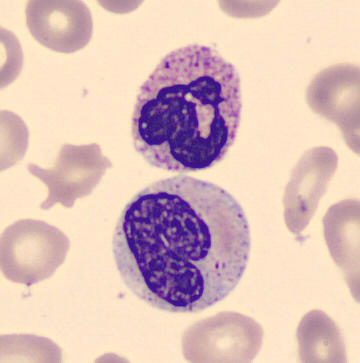

Acquisition: Peripheral blood film. Identified as a stab cell.